Bone marrow smear.
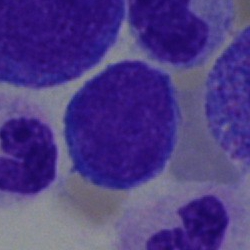 Specimen: bone marrow aspirate smear.
Cell type: lymphocyte.
Lineage: lymphoid.